Bone marrow smear — 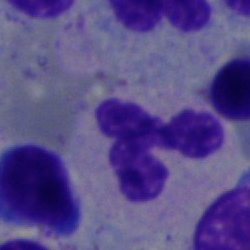

Classification: neutrophil (segmented).